Peripheral blood film — 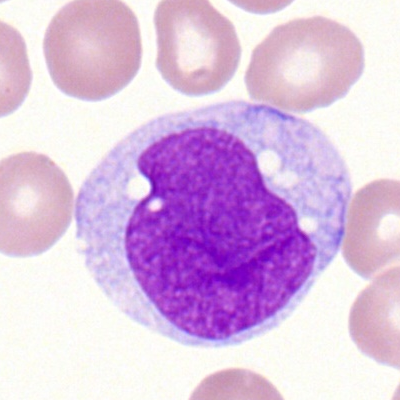 Showing a monocyte.